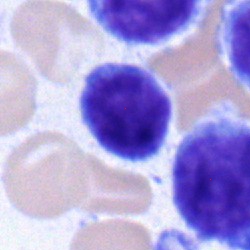

Morphology consistent with a lymphocyte.